Bone marrow smear — 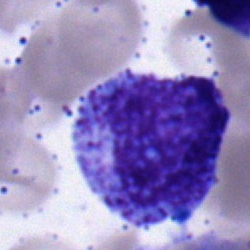Morphology → myelocyte.